Bone marrow smear.
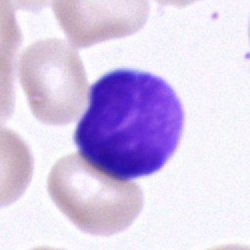 This is a lymphocyte.